Bone marrow aspirate smear — 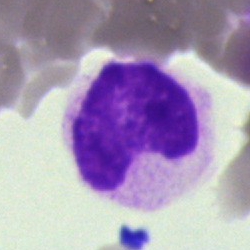

Cell at the center identified as an artifact.